Brightfield, 40× oil-immersion objective. Bone marrow smear.
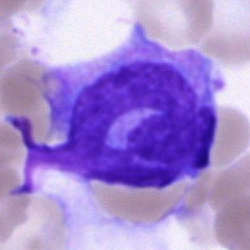 Monocyte.